Single-cell crop; bone marrow smear; Pappenheim-stained: 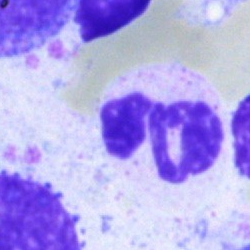 Classification = neutrophil (segmented).